Single-cell crop; bone marrow aspirate smear.
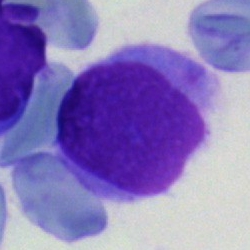A blast.